Bone marrow smear · 250 by 250 pixels.
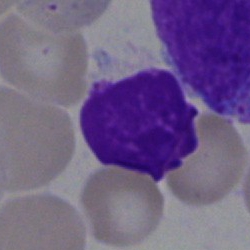
Q: What cell is this?
A: Lymphocyte.